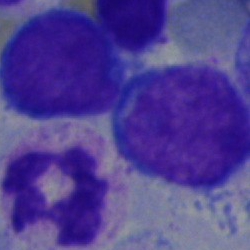 Showing a blast cell.